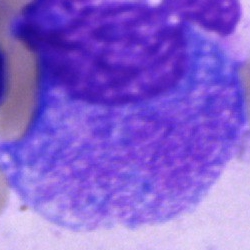 Specimen: bone marrow smear.
Classification: promyelocyte.